Bone marrow smear.
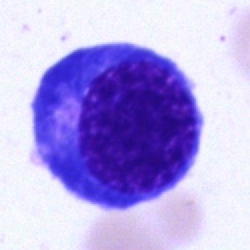
Morphological class — nucleated red blood cell.